May-Grünwald-Giemsa/Pappenheim stain; bone marrow aspirate smear; cropped around one cell:
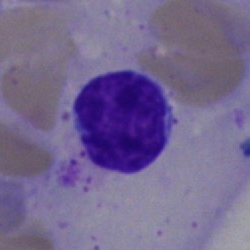

Cell type — lymphocyte.